Bone marrow smear. Single-cell crop. May-Grünwald-Giemsa stain — 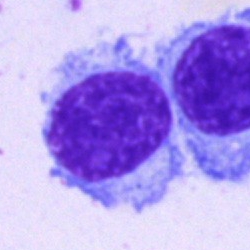

Cell — lymphocyte.